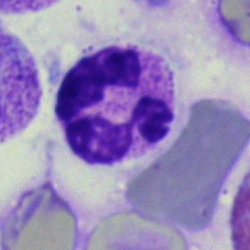
A segmented neutrophil.